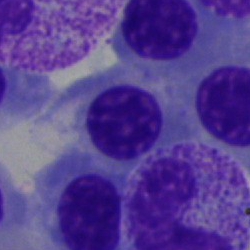

This is an erythroblast.